Single-cell crop · bone marrow smear · Pappenheim-stained.
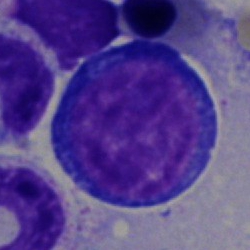The classification is pronormoblast.